Bone marrow aspirate smear — 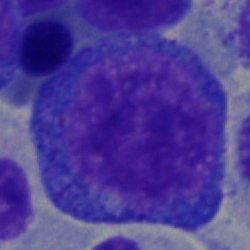Impression → pronormoblast.